Peripheral blood smear: 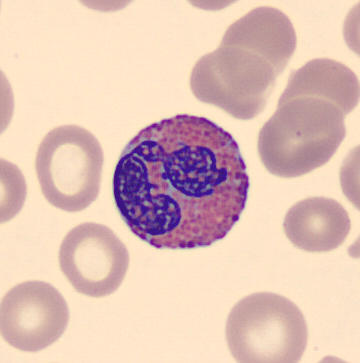Q: What is the morphological classification of this cell?
A: It is an eosinophil.